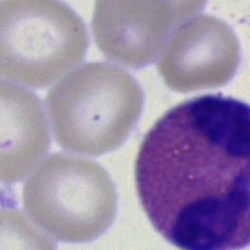 An eosinophilic granulocyte.